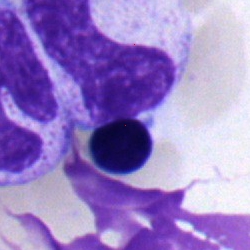Showing an erythroblast.